Bone marrow aspirate smear
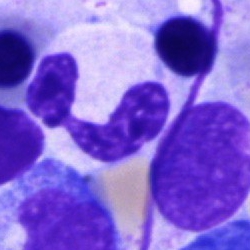 Specimen: bone marrow smear.
Morphological class: polymorphonuclear neutrophil.
Lineage: myeloid.